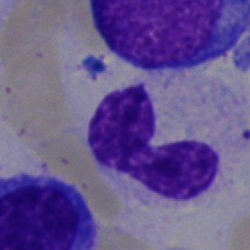 Cell type: segmented neutrophil.